Bone marrow smear. Cropped around one cell: 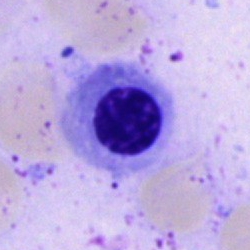
Q: What type of cell is this?
A: Nucleated red cell.